Bone marrow aspirate smear:
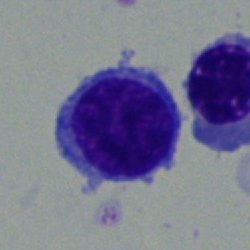

Morphology → lymphocyte.